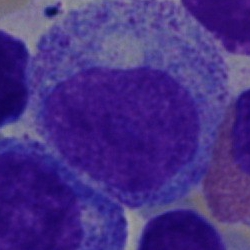
Classification = myelocyte.